Peripheral blood smear.
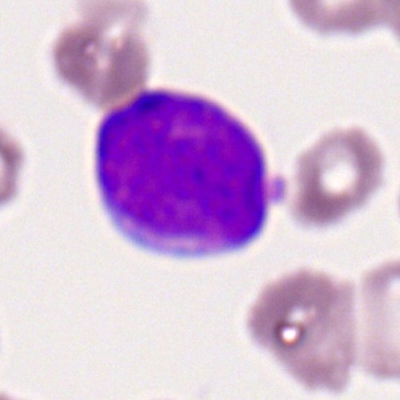

Specimen: peripheral blood smear.
Classification: myeloblast.